Peripheral blood smear.
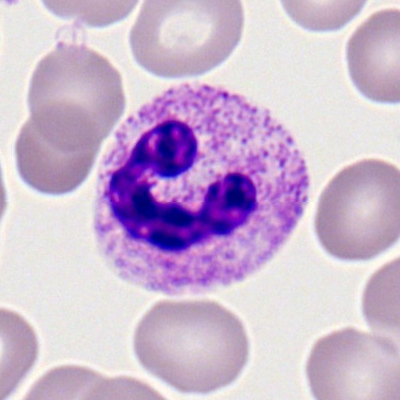 Morphological class = neutrophil (segmented).